Bone marrow smear
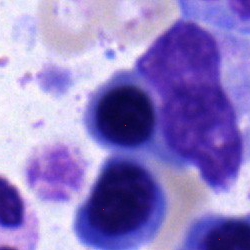

Morphology consistent with a nucleated red cell.